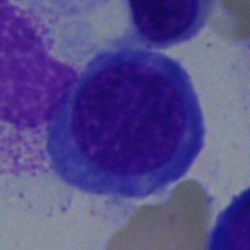

Morphological class — erythroblast.